250 by 250 pixels; bone marrow smear — 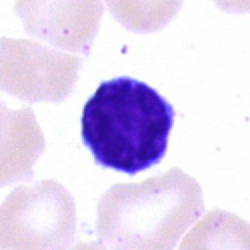

Lymphocyte.